Brightfield, 40× oil-immersion objective. Bone marrow aspirate smear — 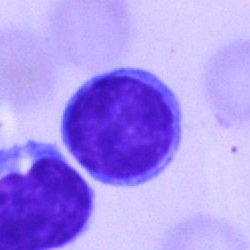 The cell shown is a lymphocyte.